Bone marrow aspirate smear:
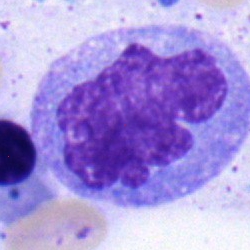 Cell at the center identified as a monocyte.